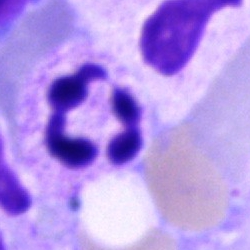 Classification = neutrophil (segmented).